Bone marrow smear · image size 250×250: 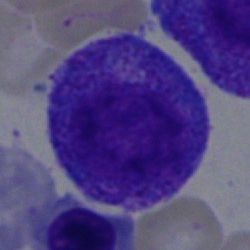

Classification = progranulocyte.